Bone marrow smear:
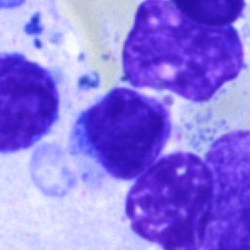 Artefact.